Image size 250×250 · field centered on one cell · bone marrow smear:
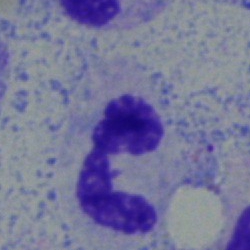

A segmented neutrophil.